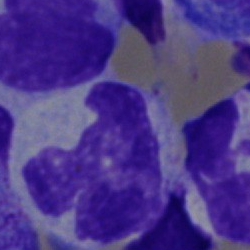

A polymorphonuclear neutrophil on a bone marrow smear.